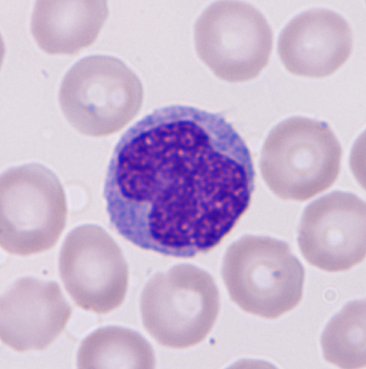
Morphological class — monocyte.

Preparation: 366×369 · MGG stain · peripheral blood smear.